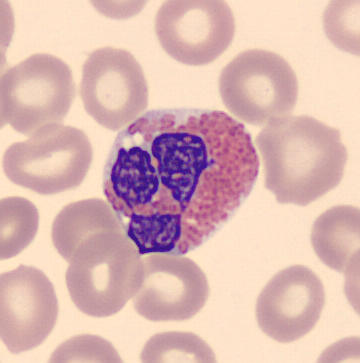Identified as an eosinophil. Preparation: Peripheral blood film.